Bone marrow aspirate smear:
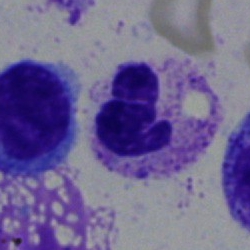 Showing a polymorphonuclear neutrophil.